May-Grünwald-Giemsa stain; bone marrow aspirate smear; cell of interest centered in the field: 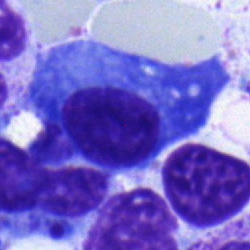
A plasmacyte.